Bone marrow aspirate smear.
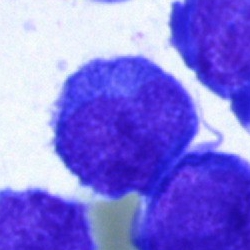

Specimen: bone marrow smear.
Cell: blast.